250×250 px · bone marrow aspirate smear:
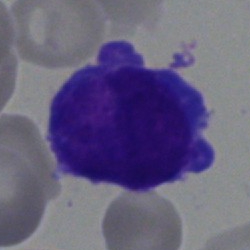

This is a blast cell.